Bone marrow smear:
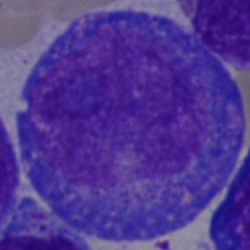A promyelocyte.